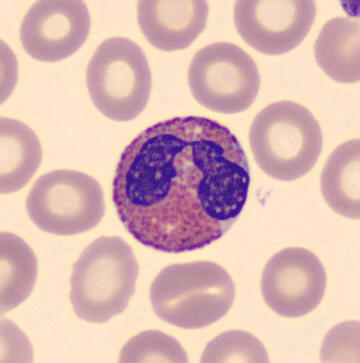Morphology consistent with an eosinophilic granulocyte.
Peripheral blood smear.